250 by 250 pixels; field centered on one cell; bone marrow aspirate smear.
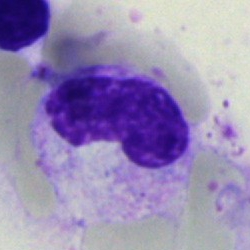 Classification: band-form neutrophil.